Bone marrow aspirate smear · 40× oil immersion — 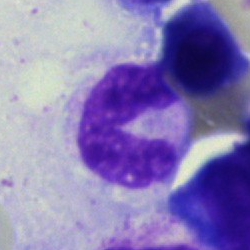Impression → neutrophil (band).